40× objective, oil immersion; bone marrow smear
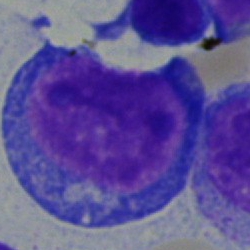Q: What is the morphological classification of this cell?
A: This is a pronormoblast.